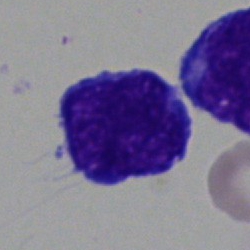
Bone marrow aspirate smear, cell at the center — blast cell.